Bone marrow smear: 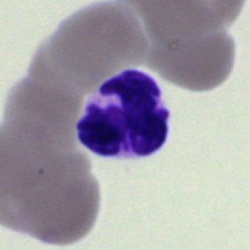

Morphology — polymorphonuclear neutrophil.